Bone marrow smear — 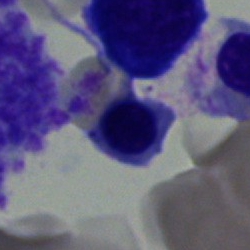This is an erythroblast.